Bone marrow smear · brightfield microscopy, 40× oil immersion · field centered on one cell.
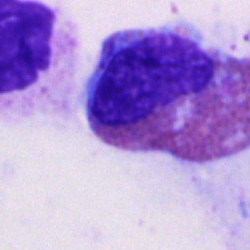

The cell is eosinophilic granulocyte.